Bone marrow smear
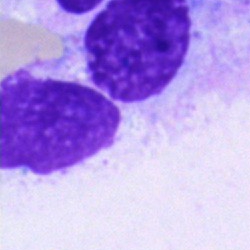
{"cell_type": "artefact"}